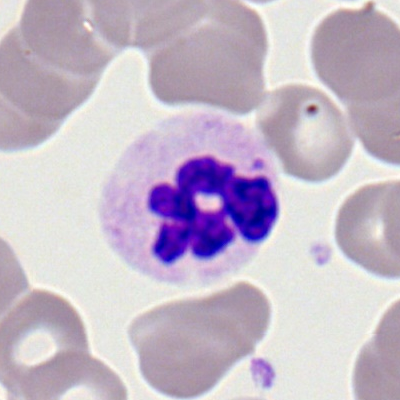
Impression — neutrophil (segmented).